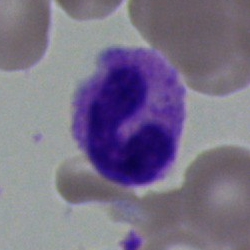Bone marrow aspirate smear, cell at the center — stab cell.